Bone marrow smear; brightfield, 40× oil-immersion objective; May-Grünwald-Giemsa stain: 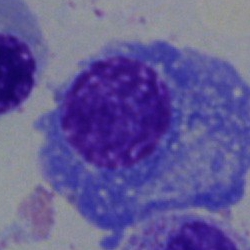 Q: What is the morphological classification of this cell?
A: This is a plasmacyte.